Bone marrow aspirate smear: 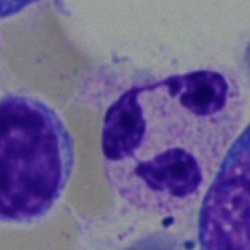 Q: What is shown here?
A: This is a neutrophil (segmented).